Bone marrow aspirate smear — 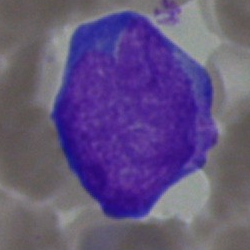
Q: What cell is this?
A: A blast.